Bone marrow smear; brightfield microscopy, 40× oil immersion; cell of interest centered in the field: 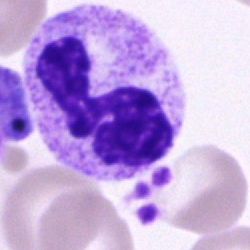 Q: What is the morphological classification of this cell?
A: This is a polymorphonuclear neutrophil.